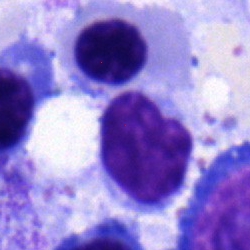 Specimen: bone marrow aspirate smear.
Classification: lymphocyte.